Peripheral blood film; 400×400: 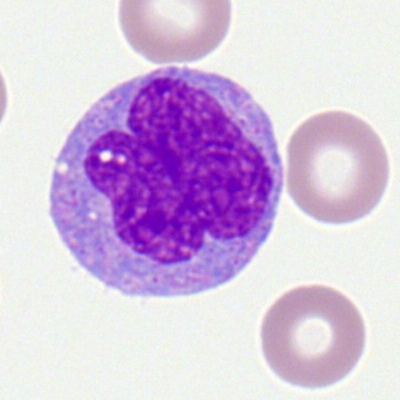Morphology consistent with a monocyte.